Field centered on one cell · bone marrow aspirate smear · 250 by 250 pixels
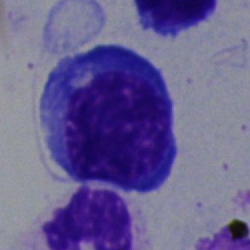A nucleated red cell.